Bone marrow smear:
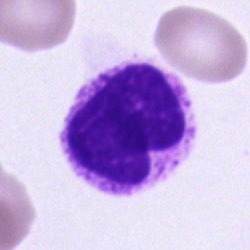Cell = unidentifiable cell.